Bone marrow aspirate smear: 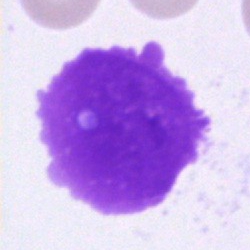Q: What is shown here?
A: Artefact.